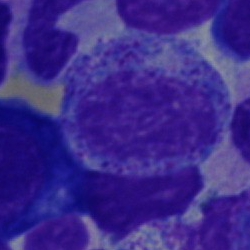
This is a myelocyte.